May-Grünwald-Giemsa stain; bone marrow smear: 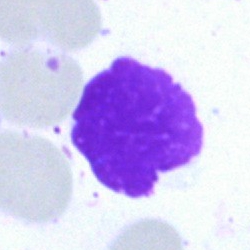
Specimen: bone marrow aspirate smear.
Cell type: artifact.